Bone marrow smear. 40× objective, oil immersion.
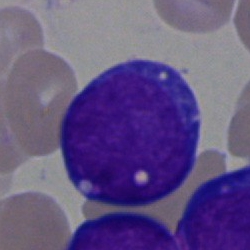

Impression — blast.